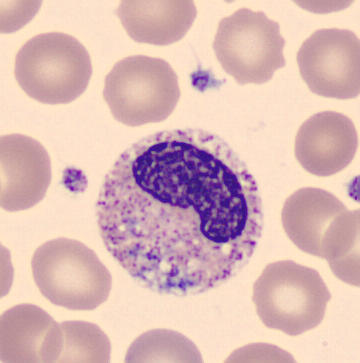
MGG-stained. Peripheral blood smear. Single-cell crop.
Q: What is the morphological classification of this cell?
A: A metamyelocyte.